Bone marrow smear.
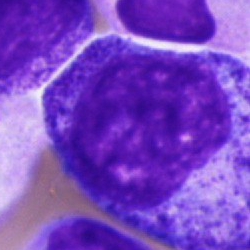 Showing a progranulocyte.